Brightfield, 100× oil-immersion objective. Peripheral blood film:
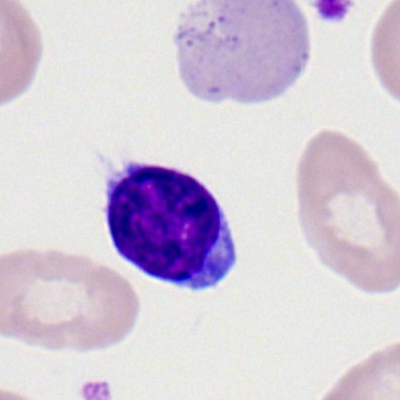
Morphological class — typical lymphocyte.